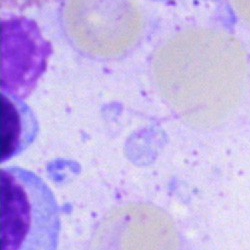 Cell type: artifact.